Bone marrow aspirate smear. 250×250
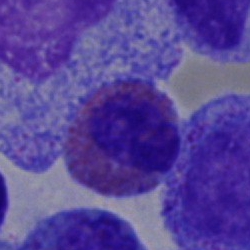Showing an eosinophilic granulocyte.